Bone marrow aspirate smear: 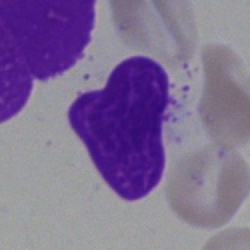 Q: What is shown here?
A: It is an artefact.